Bone marrow smear.
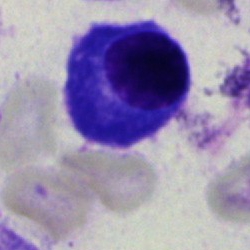

Cell type — plasmacyte.